Bone marrow smear · brightfield, 40× oil-immersion objective · cell of interest centered in the field: 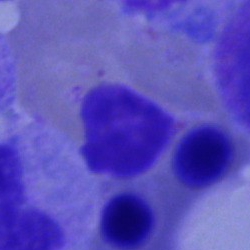

Morphological class: lymphocyte.